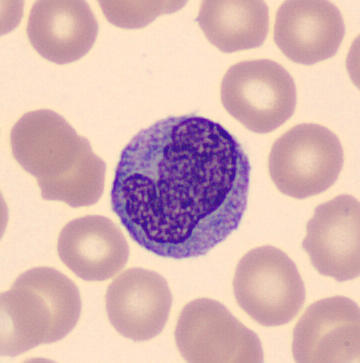 Morphological class — monocyte.

Preparation: Peripheral blood smear. Image size 360×363.